Pappenheim-stained · bone marrow aspirate smear.
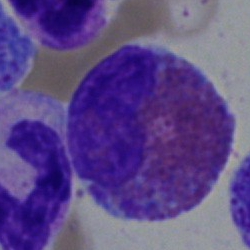 Specimen: bone marrow aspirate smear.
Classification: eosinophil.
Lineage: myeloid.